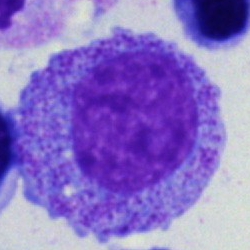

{"cell_type": "progranulocyte"}